Peripheral blood film: 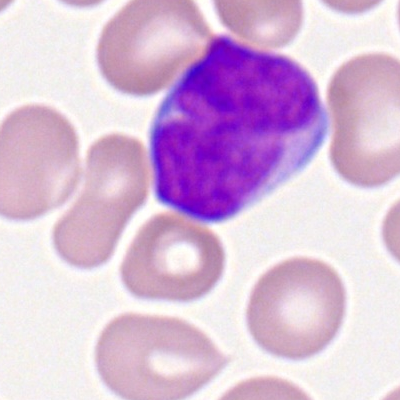 Q: What type of cell is this?
A: Myeloid blast.